Bone marrow smear.
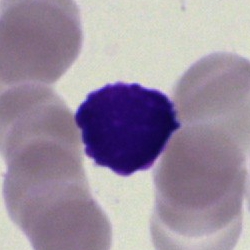Specimen: bone marrow aspirate smear.
Classification: lymphocyte.
Lineage: lymphoid.